Bone marrow smear · 40× objective, oil immersion — 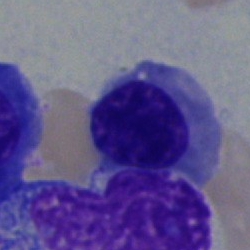Q: Identify the cell.
A: This is a nucleated red cell.